250 by 250 pixels; bone marrow smear: 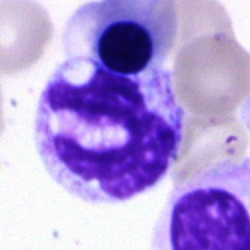 Morphological class = segmented neutrophil.